Bone marrow smear; 250 by 250 pixels; MGG-stained: 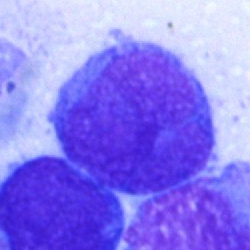

Morphology consistent with a blast cell.